Bone marrow smear: 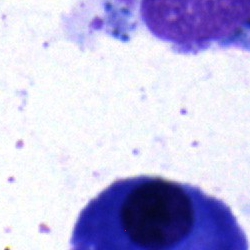 Showing a plasmacyte.